Peripheral blood smear
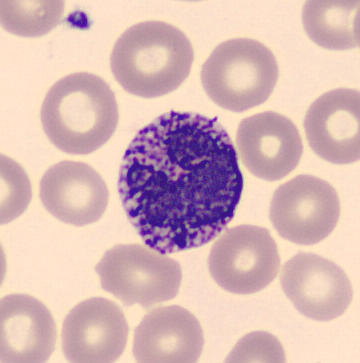A basophil.